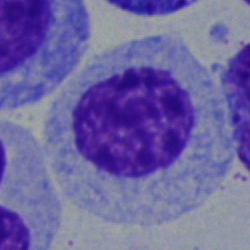

Impression — myelocyte.